Bone marrow aspirate smear:
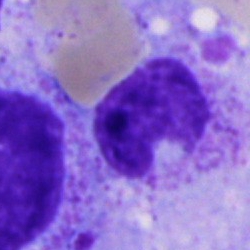
Specimen: bone marrow aspirate smear.
Cell type: metamyelocyte.
Lineage: myeloid.